Bone marrow smear · May-Grünwald-Giemsa/Pappenheim stain — 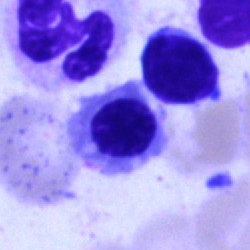

Erythroblast.